Bone marrow smear — 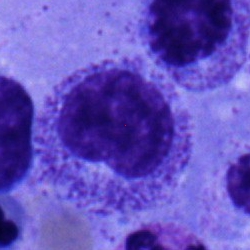 Cell at the center identified as a myelocyte.